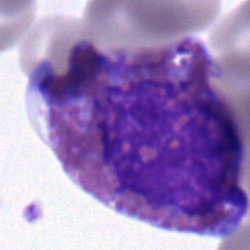 Cell: eosinophilic granulocyte.